Bone marrow aspirate smear; cell of interest centered in the field — 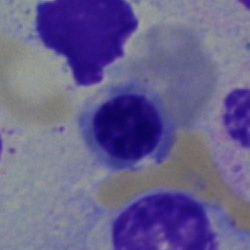

Classification — erythroblast.